Image size 250×250; bone marrow smear: 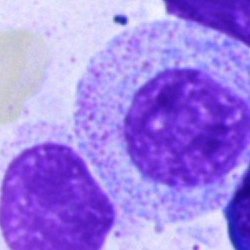The cell shown is a myelocyte.